Bone marrow smear · May-Grünwald-Giemsa stain
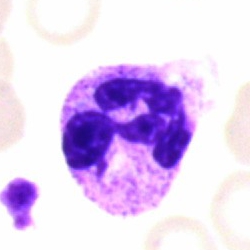

Specimen: bone marrow aspirate smear.
Classification: segmented neutrophil.
Lineage: myeloid.